Peripheral blood smear. Cropped around one cell.
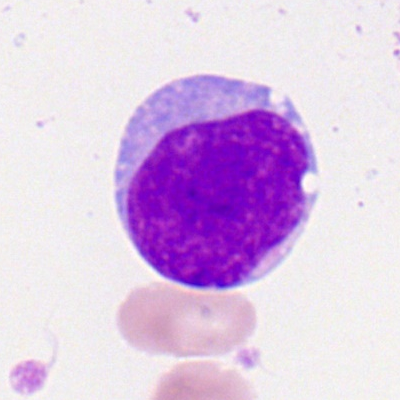

Myeloid blast.